Bone marrow smear. Cropped around one cell — 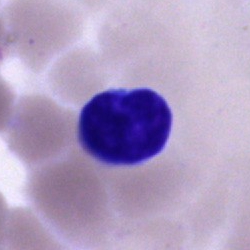

{"cell_type": "lymphocyte", "lineage": "lymphoid"}